Bone marrow smear — 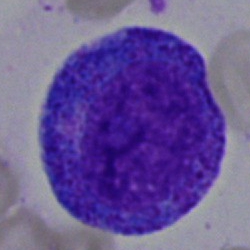
Showing a promyelocyte.